Peripheral blood smear:
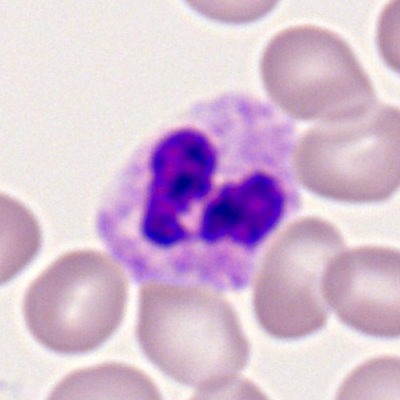The cell shown is a neutrophil (segmented).